MGG-stained · bone marrow smear · cropped around one cell
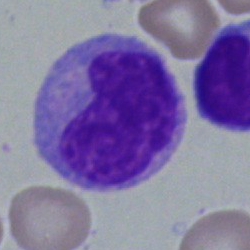

The cell type is monocyte.